Bone marrow smear
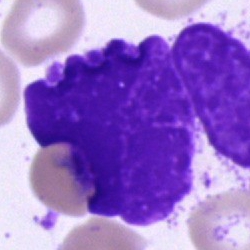Morphological class: artefact.